Bone marrow smear.
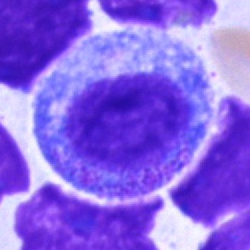Cell type = promyelocyte.